Bone marrow smear
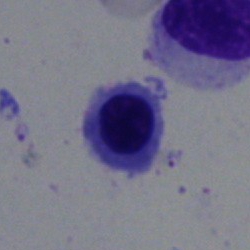The cell is nucleated red cell.